Bone marrow aspirate smear · Pappenheim-stained
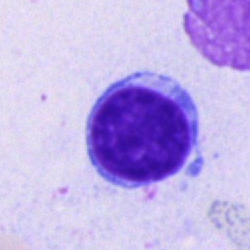 Morphology → lymphocyte.